Bone marrow smear: 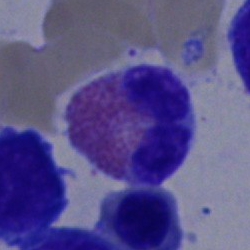

{"cell_type": "eosinophil"}